Bone marrow aspirate smear.
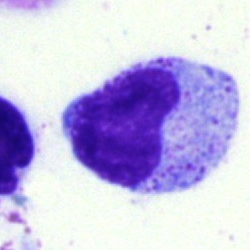
A myelocyte.